Peripheral blood smear. 100× oil immersion, 14.14 px/µm:
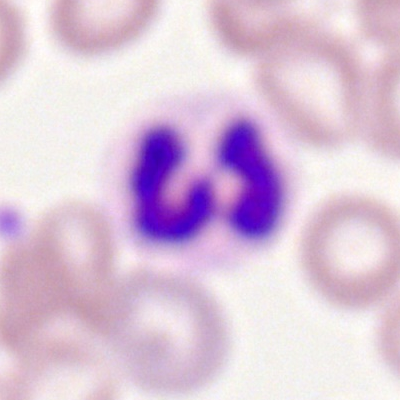
Classification: segmented neutrophil.